Cell of interest centered in the field; bone marrow aspirate smear.
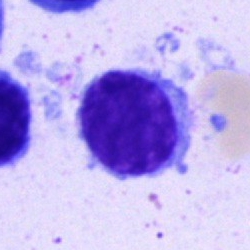
Showing a lymphocyte.